Image size 250×250. Bone marrow smear: 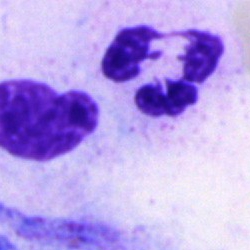
Q: What is shown here?
A: Polymorphonuclear neutrophil.